250×250 px · bone marrow aspirate smear · single-cell crop: 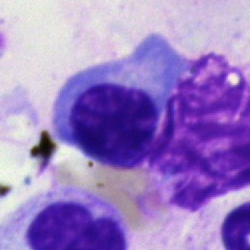Impression → nucleated red cell.